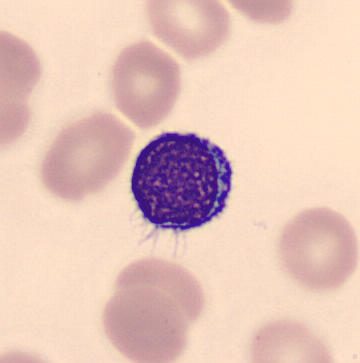

Q: Identify the cell.
A: Lymphocyte.